Bone marrow smear.
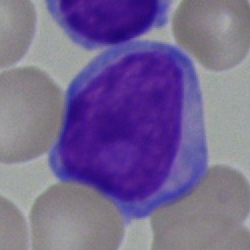 Q: What type of cell is this?
A: It is a lymphocyte.